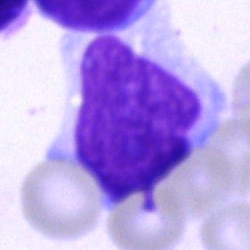
A blast on a bone marrow smear.